40× oil immersion. Bone marrow smear.
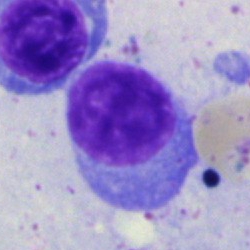 The cell shown is a plasmacyte.